Bone marrow aspirate smear. May-Grünwald-Giemsa/Pappenheim stain.
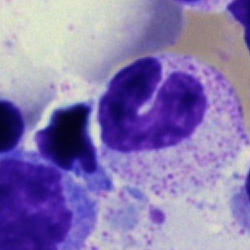 Band neutrophil.